Bone marrow smear. Field centered on one cell — 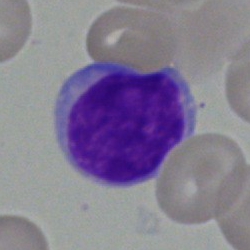 Specimen: bone marrow aspirate smear.
Morphological class: lymphocyte.